Bone marrow aspirate smear; 250×250; single-cell crop.
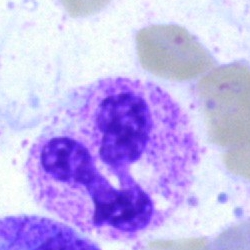 {"cell_type": "segmented neutrophil", "lineage": "myeloid"}